Field centered on one cell. Bone marrow aspirate smear — 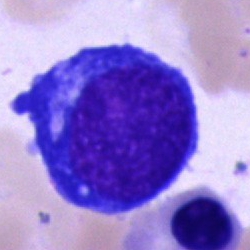

Morphology — erythroblast.